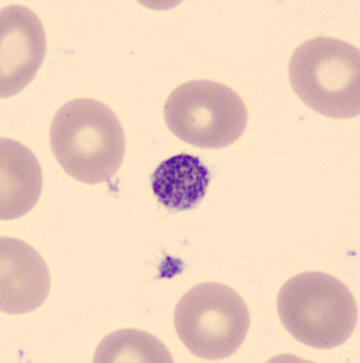

Peripheral blood film.
Morphology → thrombocyte.